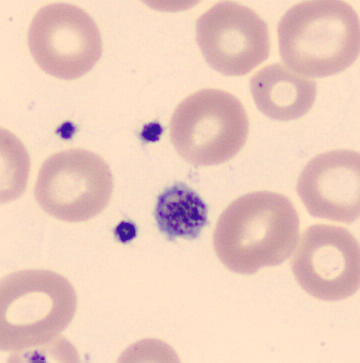Q: What is this?
A: Thrombocyte. Image: Peripheral blood film.